Bone marrow smear; single-cell crop.
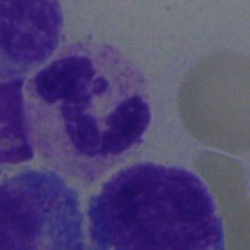
The cell is segmented neutrophil.